Bone marrow aspirate smear — 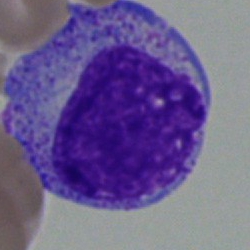 Impression — promyelocyte.